250×250 px. Bone marrow aspirate smear: 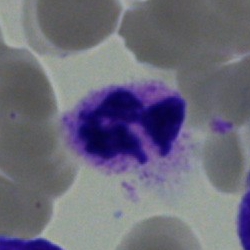Impression — segmented neutrophil.